40× oil immersion · bone marrow aspirate smear — 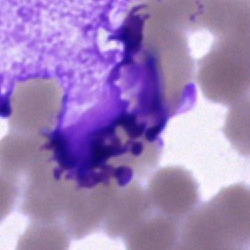

{"cell_type": "artefact"}